Bone marrow aspirate smear: 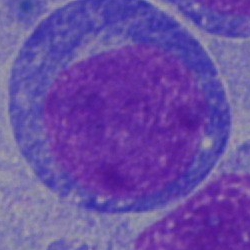

Q: What is the morphological classification of this cell?
A: A blast.